Cropped around one cell; image size 250×250; bone marrow aspirate smear.
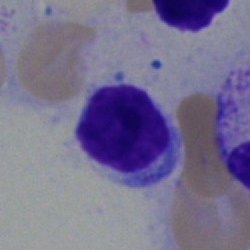
Morphology — lymphocyte.